Bone marrow smear — 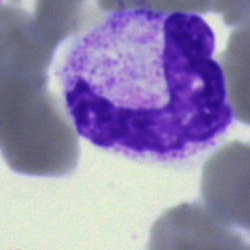 Q: What is shown here?
A: It is a segmented neutrophil.